40× objective, oil immersion. Bone marrow aspirate smear: 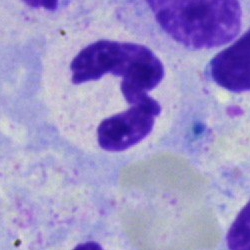
A segmented neutrophil.